Bone marrow smear
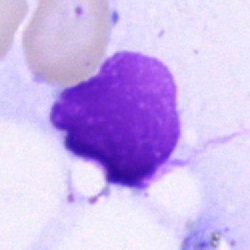 Specimen: bone marrow aspirate smear.
Cell type: artifact.